Bone marrow smear. Brightfield microscopy, 40× oil immersion. Pappenheim-stained.
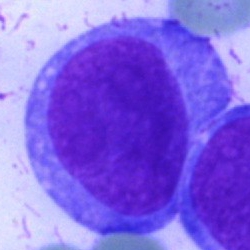

The cell shown is a blast.